Bone marrow smear.
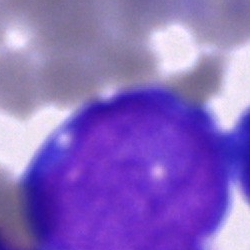
Cell at the center identified as a blast.